Bone marrow aspirate smear. Brightfield microscopy, 40× oil immersion. Image size 250×250:
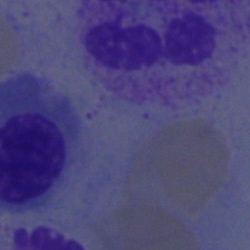 Morphology consistent with a segmented neutrophil.